Single-cell crop. Peripheral blood smear
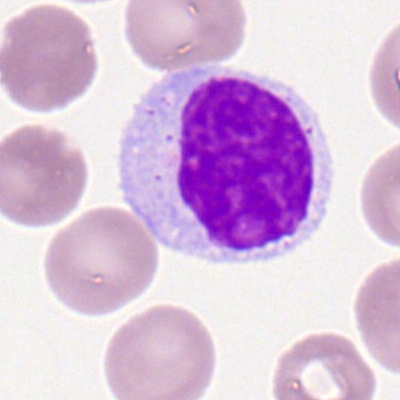

This is a typical lymphocyte.